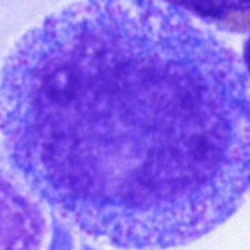A progranulocyte.